Brightfield, 40× oil-immersion objective · bone marrow aspirate smear · image size 250×250.
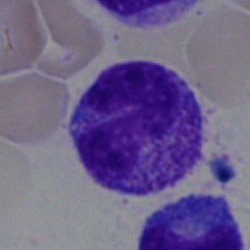
Specimen: bone marrow aspirate smear.
Cell type: neutrophil (band).